Bone marrow smear:
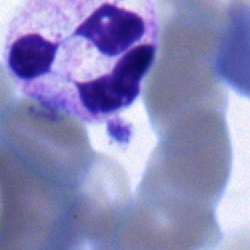 Segmented neutrophil.